Bone marrow smear. Brightfield, 40× oil-immersion objective. Image size 250×250: 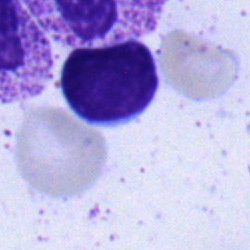

Specimen: bone marrow smear.
Cell: lymphocyte.
Lineage: lymphoid.